Bone marrow smear. Brightfield, 40× oil-immersion objective.
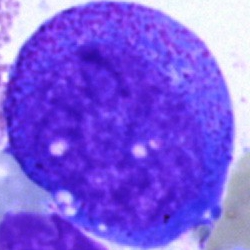
This is a progranulocyte.